Single-cell crop; bone marrow aspirate smear; 250×250 px.
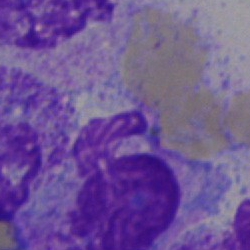
Q: What is shown here?
A: It is an artefact.